Bone marrow smear — 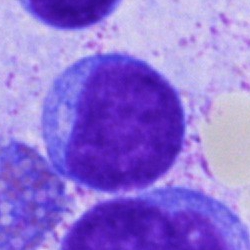

Cell type = blast.